Bone marrow smear; single-cell crop; MGG-stained:
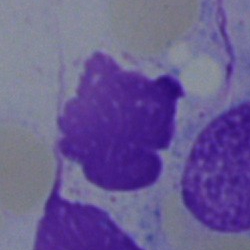Showing an artifact.